Image size 250×250; bone marrow aspirate smear.
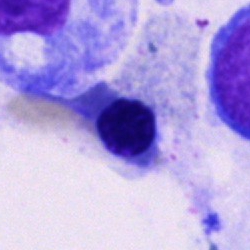Nucleated red blood cell.